May-Grünwald-Giemsa stain; bone marrow aspirate smear.
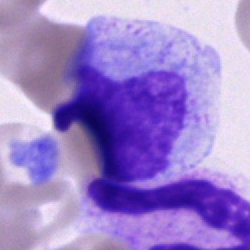
The cell is unidentifiable cell.